Brightfield microscopy, 40× oil immersion. Bone marrow aspirate smear. May-Grünwald-Giemsa/Pappenheim stain.
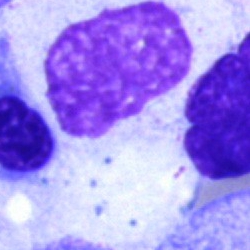
Morphology — artifact.